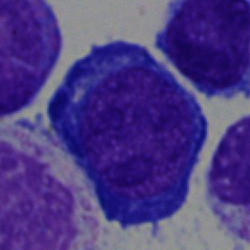
Morphology → erythroblast.